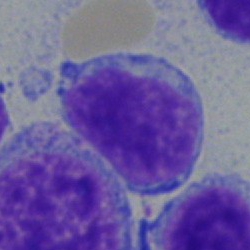

Specimen: bone marrow smear.
Cell: lymphocyte.